Bone marrow aspirate smear
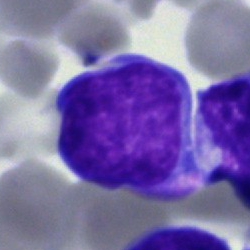 Morphology consistent with a blast.